Bone marrow smear. Single-cell crop. MGG-stained — 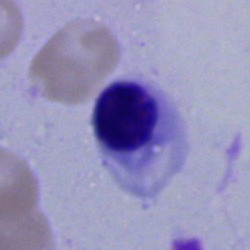 {"cell_type": "nucleated red blood cell", "lineage": "erythroid"}